Peripheral blood smear — 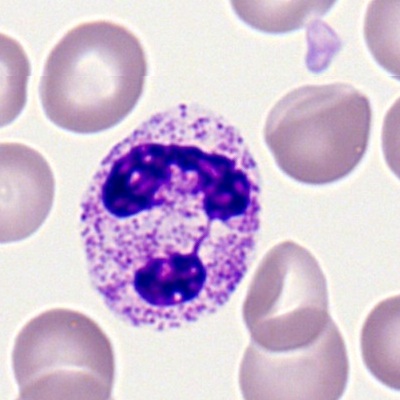
Cell type = segmented neutrophil.